M8 digital microscope (Precipoint), 100× oil immersion; peripheral blood film; single-cell crop
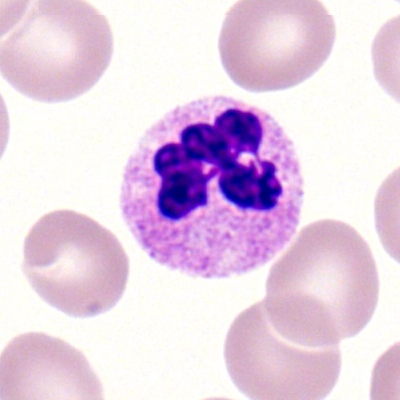
Specimen: peripheral blood smear.
Morphological class: segmented neutrophil.
Lineage: myeloid.